Bone marrow smear.
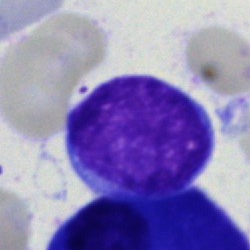Showing a lymphocyte.